Brightfield, 40× oil-immersion objective; bone marrow smear.
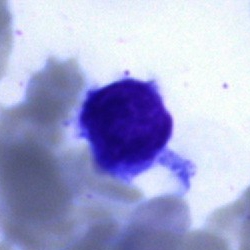
{"cell_type": "lymphocyte"}